Bone marrow smear: 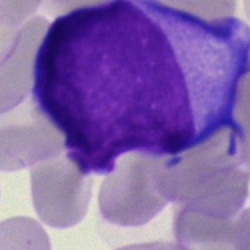
The cell is blast.